Bone marrow smear; field centered on one cell; brightfield microscopy, 40× oil immersion.
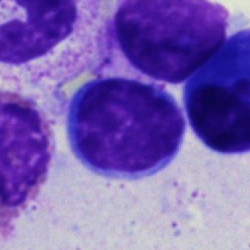

{"cell_type": "lymphocyte"}